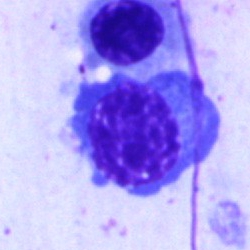Morphology — nucleated red blood cell.